Bone marrow smear — 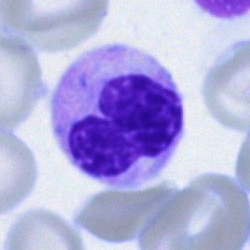 Specimen: bone marrow aspirate smear.
Cell: neutrophil (segmented).
Lineage: myeloid.